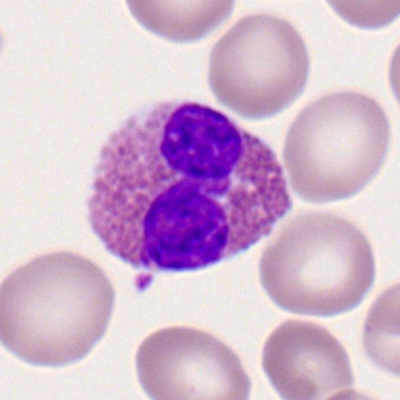
Morphology consistent with an eosinophilic granulocyte.